Bone marrow smear.
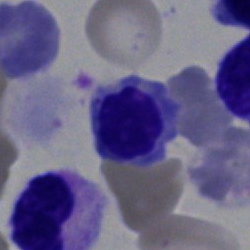 Cell = normoblast.